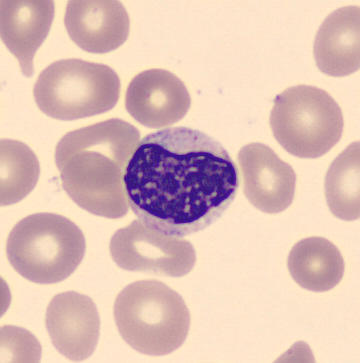 Morphology → metamyelocyte.